Bone marrow aspirate smear: 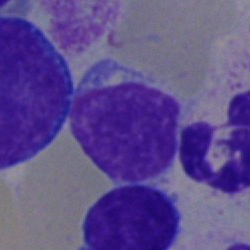 Impression → lymphocyte.